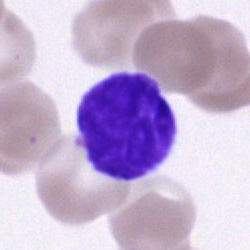

Bone marrow aspirate smear, cell at the center — lymphocyte.